100× oil immersion. Peripheral blood smear.
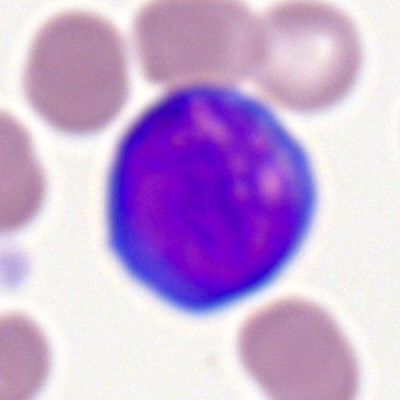Q: Identify the cell.
A: Myeloblast.